Bone marrow smear. Brightfield microscopy, 40× oil immersion:
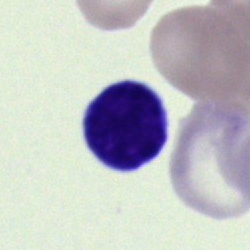
The cell type is lymphocyte.